Bone marrow smear:
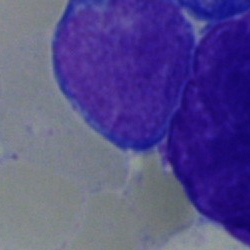
Impression — blast cell.